Bone marrow aspirate smear; cell of interest centered in the field
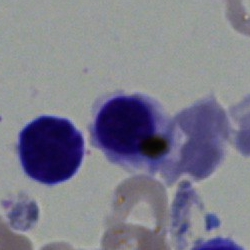
Lymphocyte.